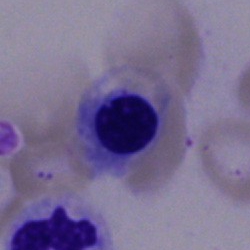
The cell shown is a normoblast.